Bone marrow aspirate smear:
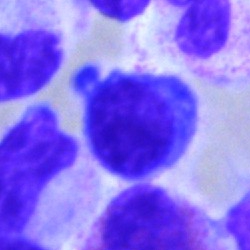

Classification: lymphocyte.